Bone marrow smear.
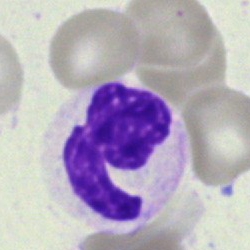The cell shown is a polymorphonuclear neutrophil.